Bone marrow aspirate smear — 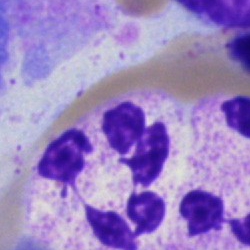Q: Identify the cell.
A: Segmented neutrophil.